May-Grünwald-Giemsa/Pappenheim stain; bone marrow aspirate smear — 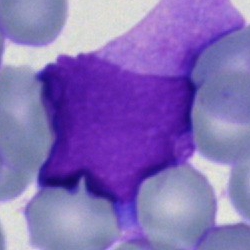
Specimen: bone marrow smear.
Morphological class: blast.